Bone marrow smear
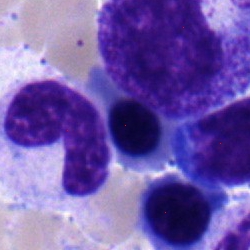 A polymorphonuclear neutrophil.